Bone marrow aspirate smear.
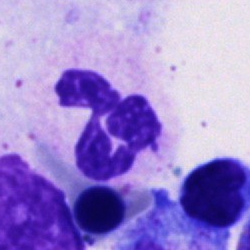
The cell shown is a segmented neutrophil.